Cell of interest centered in the field. Bone marrow smear.
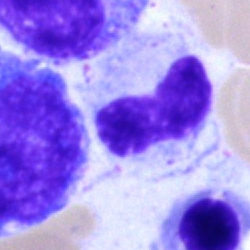 The cell shown is a band neutrophil.